Pappenheim-stained. Bone marrow aspirate smear:
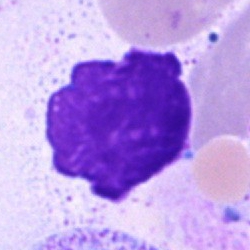 Specimen: bone marrow smear.
Cell: artefact.